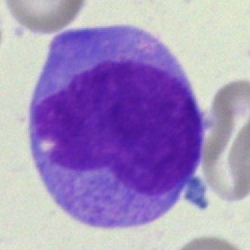

Q: What cell is this?
A: This is a blast cell.